Cropped around one cell; bone marrow aspirate smear
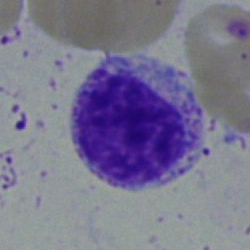
Classification = myelocyte.